Bone marrow smear; field centered on one cell; Pappenheim-stained — 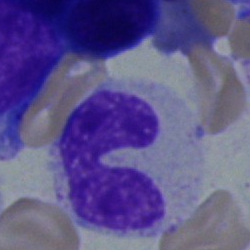A band-form neutrophil.